Peripheral blood film — 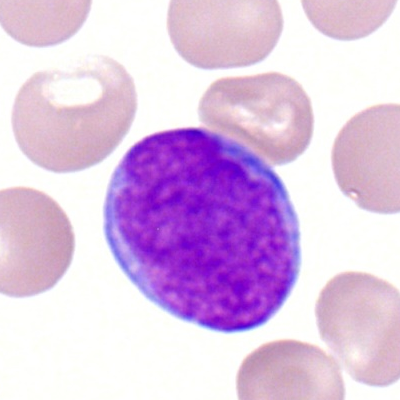 Morphological class — myeloid blast.